Bone marrow smear · field centered on one cell · MGG-stained
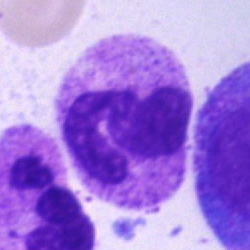

Specimen: bone marrow smear.
Classification: segmented neutrophil.